40× objective, oil immersion · bone marrow smear: 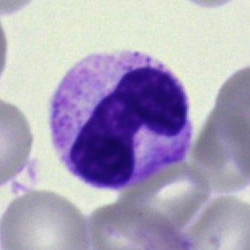This is a band neutrophil.